Bone marrow smear; 40× objective, oil immersion; 250×250 px:
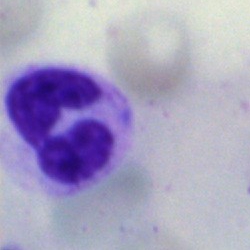 {"cell_type": "polymorphonuclear neutrophil", "lineage": "myeloid"}